Peripheral blood smear — 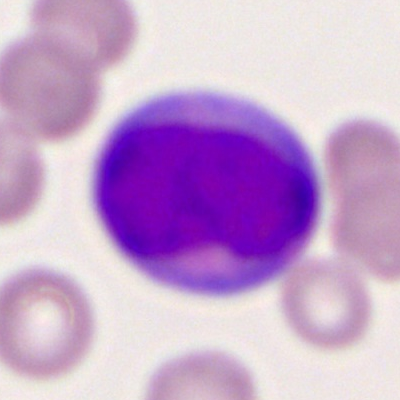Q: Identify the cell.
A: It is a myeloblast.